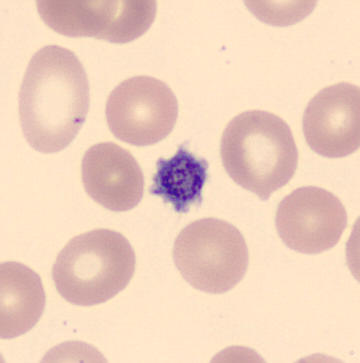
Image: Peripheral blood smear. Morphology consistent with a platelet (thrombocyte).